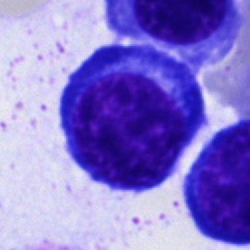

Q: Identify the cell.
A: An erythroblast.